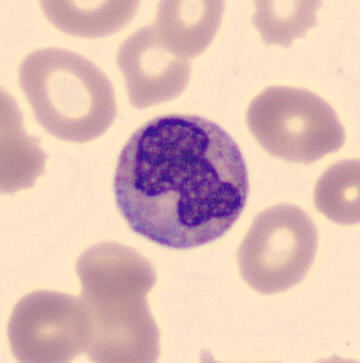Showing a stab cell.
Image: Peripheral blood smear.